Peripheral blood film · 400 by 400 pixels:
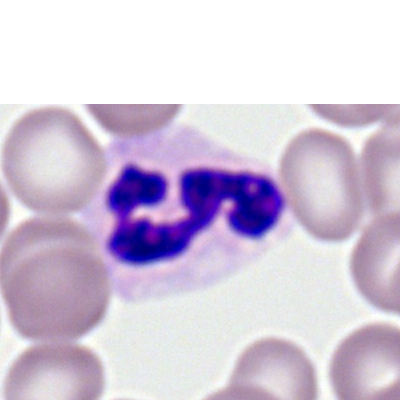

This is a neutrophil (segmented).